May-Grünwald-Giemsa stain. Bone marrow aspirate smear. Single-cell crop:
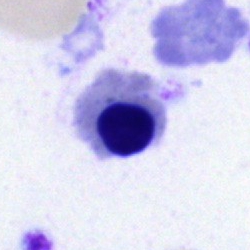
This is an erythroblast.